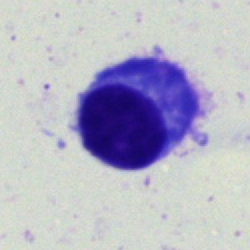 Bone marrow aspirate smear, cell at the center — plasma cell.